Bone marrow aspirate smear:
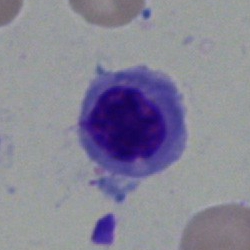 {"cell_type": "normoblast", "lineage": "erythroid"}